Bone marrow smear
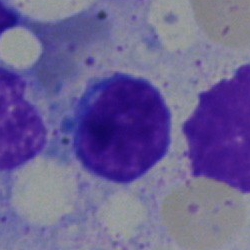
Specimen: bone marrow aspirate smear.
Cell: lymphocyte.
Lineage: lymphoid.